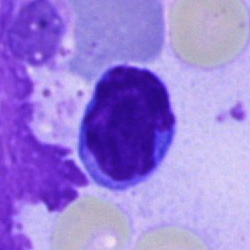
Cell = lymphocyte.